Bone marrow smear: 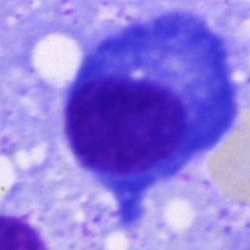Impression → plasma cell.